Bone marrow smear · brightfield microscopy, 40× oil immersion · 250×250 px:
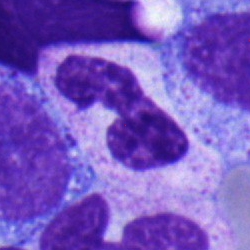

The cell type is band-form neutrophil.